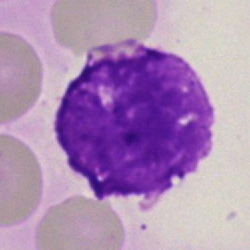
Single-cell crop from a bone marrow smear: artefact.